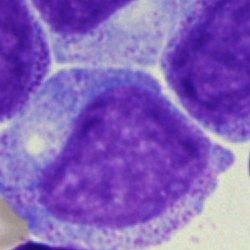 Cell — progranulocyte.